Bone marrow smear · 40× objective, oil immersion · 250×250 px: 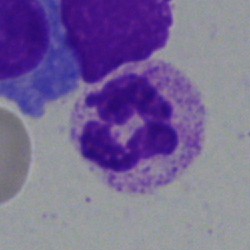 Impression — polymorphonuclear neutrophil.